Image size 250×250; bone marrow smear
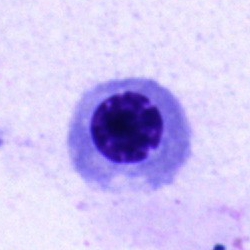
Morphology — nucleated red blood cell.